Bone marrow smear · image size 250×250 — 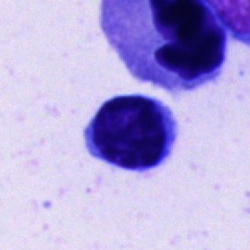
Q: What is the morphological classification of this cell?
A: This is a lymphocyte.